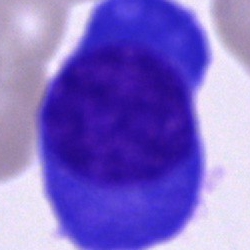Cell = plasma cell.